Bone marrow smear: 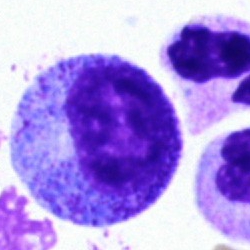A progranulocyte.